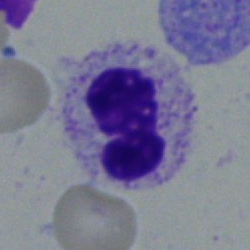

Q: Identify the cell.
A: Band-form neutrophil.